Bone marrow aspirate smear; 40× objective, oil immersion — 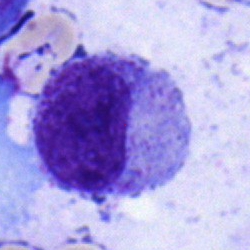

Morphological class — metamyelocyte.